Bone marrow smear — 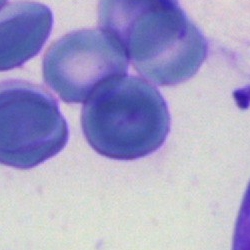Showing an other cell type.